Bone marrow aspirate smear — 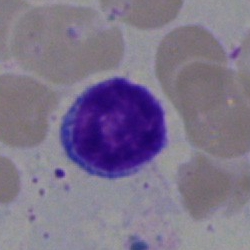 Cell at the center identified as a lymphocyte.